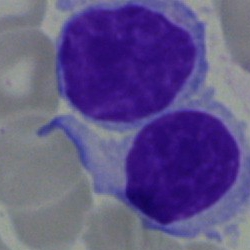Cell: lymphocyte.